Bone marrow smear.
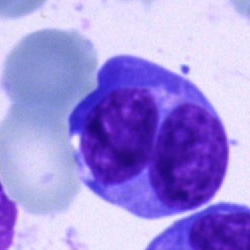

Classification = blast cell.